250×250 px. Bone marrow smear.
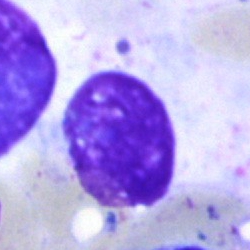 An artefact.